Bone marrow smear
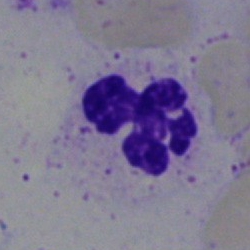
The cell shown is a segmented neutrophil.